MGG-stained. Bone marrow smear — 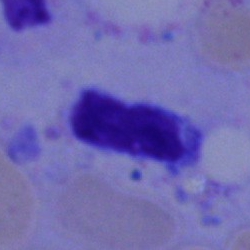
Specimen: bone marrow smear.
Cell: lymphocyte.
Lineage: lymphoid.